Peripheral blood film:
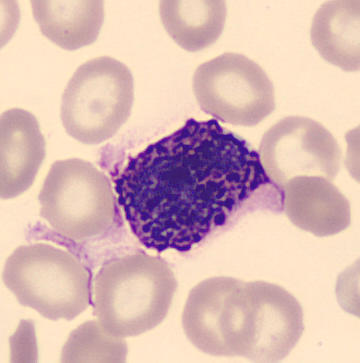Basophil.